MGG-stained · bone marrow smear · cell of interest centered in the field: 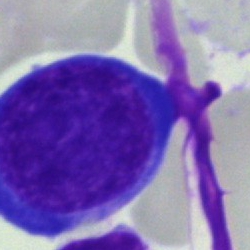

{"cell_type": "erythroblast", "lineage": "erythroid"}